Bone marrow aspirate smear · brightfield microscopy, 40× oil immersion · May-Grünwald-Giemsa/Pappenheim stain: 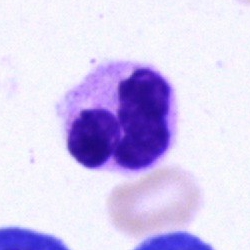

Q: What type of cell is this?
A: It is a segmented neutrophil.